Bone marrow aspirate smear — 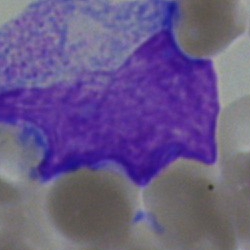Showing a blast.